Bone marrow smear · brightfield microscopy, 40× oil immersion · field centered on one cell.
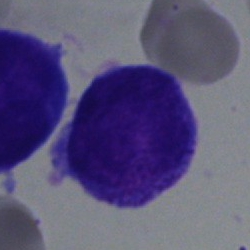
Impression → blast.